Bone marrow smear: 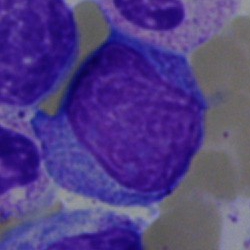Blast.